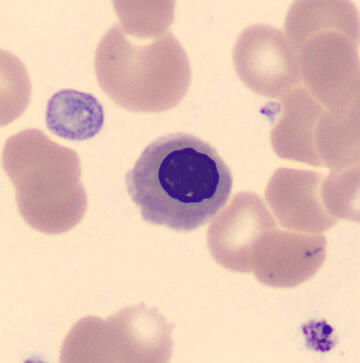
Acquisition: Peripheral blood film.

Q: What type of cell is this?
A: Normoblast.